Bone marrow smear: 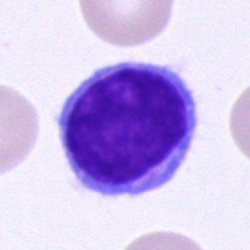
Cell type = lymphocyte.